Peripheral blood film
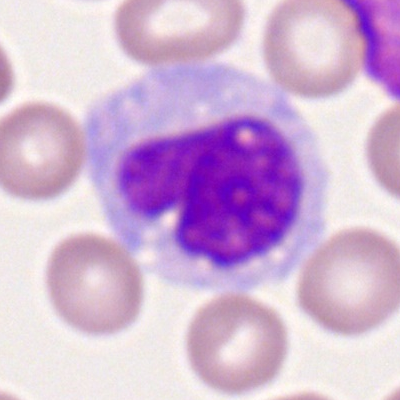

The cell shown is a monocyte.